Bone marrow smear. Cell of interest centered in the field. 250×250
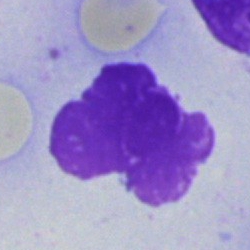

Cell type: artifact.